Single-cell crop. Peripheral blood smear.
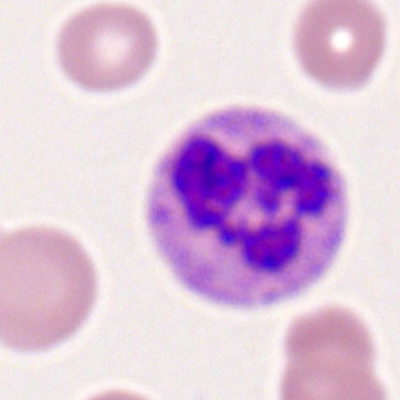
Specimen: peripheral blood smear.
Cell: segmented neutrophil.